Field centered on one cell; bone marrow smear: 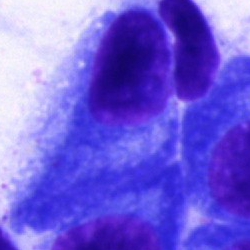
Cell type: plasmacyte.